Romanowsky-stained; peripheral blood smear.
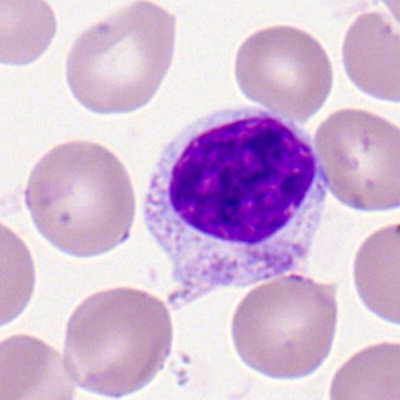Morphology consistent with a typical lymphocyte.